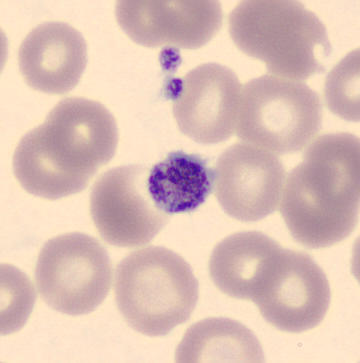 Cell type — platelet (thrombocyte).